Bone marrow smear: 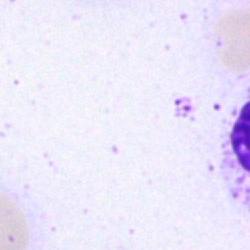
An artifact.